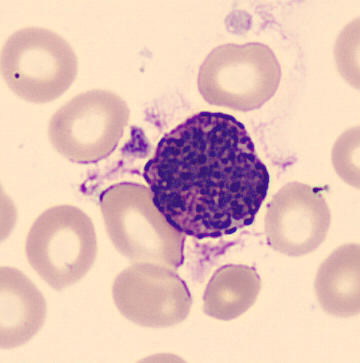

Peripheral blood smear. CellaVision DM96. Impression — basophilic granulocyte.